Bone marrow aspirate smear — 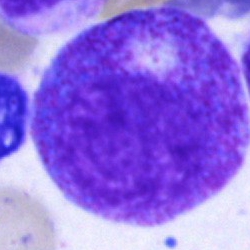Cell at the center identified as a progranulocyte.